Peripheral blood smear — 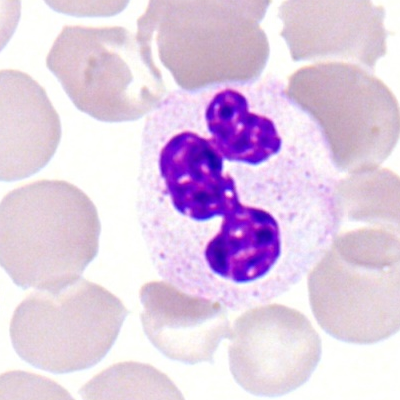 A neutrophil (segmented).